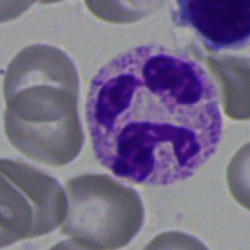Morphology → segmented neutrophil.